Bone marrow smear; field centered on one cell:
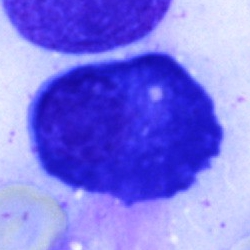
Q: What is the morphological classification of this cell?
A: Plasmacyte.